Bone marrow smear; May-Grünwald-Giemsa stain: 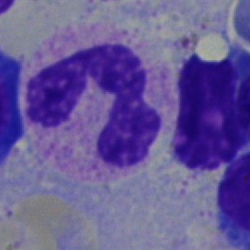 Showing a segmented neutrophil.